Peripheral blood smear:
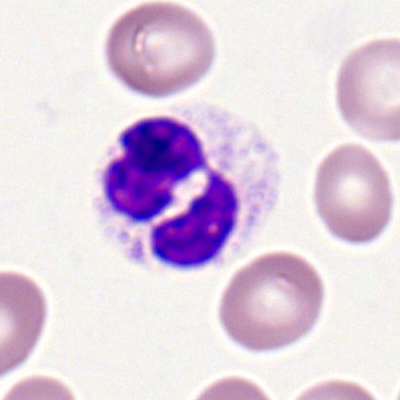
Q: What type of cell is this?
A: Neutrophil (segmented).